Bone marrow aspirate smear.
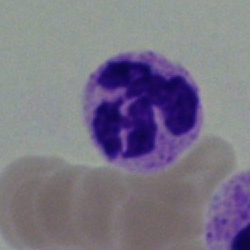Specimen: bone marrow aspirate smear.
Cell type: polymorphonuclear neutrophil.
Lineage: myeloid.